Bone marrow smear: 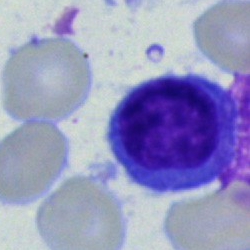The cell shown is a lymphocyte.